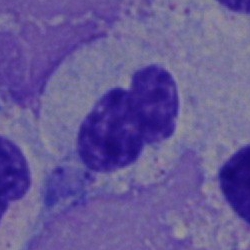

Specimen: bone marrow aspirate smear.
Cell type: segmented neutrophil.
Lineage: myeloid.